Bone marrow aspirate smear · cropped around one cell · image size 250×250
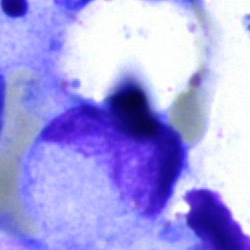
Impression — artefact.